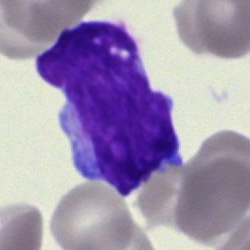The cell shown is a blast.